Bone marrow smear; 250×250 px
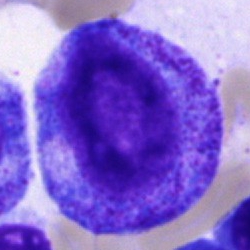 Morphology consistent with a promyelocyte.